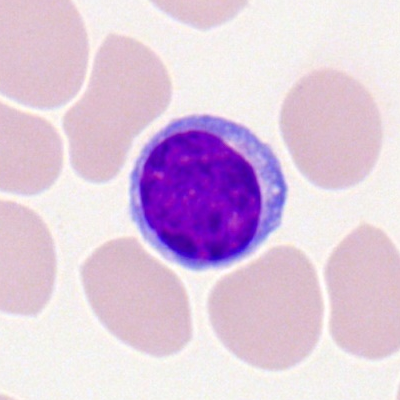 Cell type = lymphocyte.